Bone marrow aspirate smear.
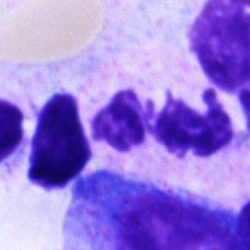

Specimen: bone marrow smear.
Cell: polymorphonuclear neutrophil.
Lineage: myeloid.